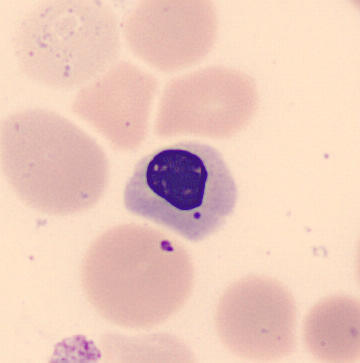

Q: Which cell type is shown here?
A: This is a normoblast.
Preparation: Peripheral blood smear.